Field centered on one cell · bone marrow smear
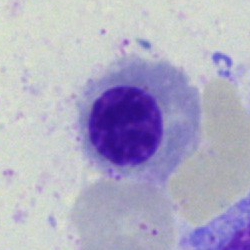 Morphological class — erythroblast.